Bone marrow aspirate smear; field centered on one cell — 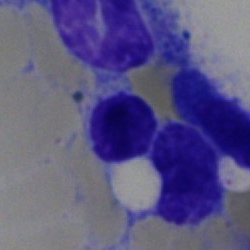
Q: What is shown here?
A: This is a lymphocyte.